Bone marrow smear:
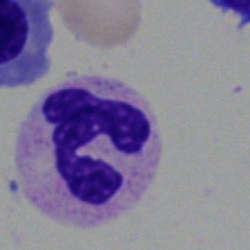Impression — neutrophil (segmented).